Brightfield, 40× oil-immersion objective; bone marrow aspirate smear.
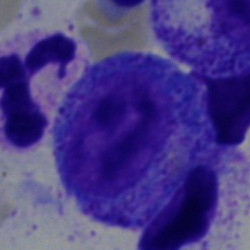

Cell = promyelocyte.